Bone marrow smear · 250 by 250 pixels:
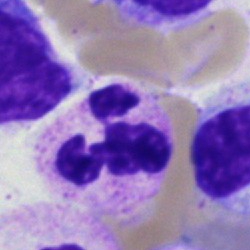Cell at the center identified as a neutrophil (segmented).